Bone marrow smear: 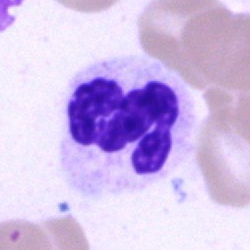

Q: What is the morphological classification of this cell?
A: A neutrophil (segmented).